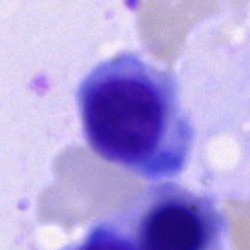

Impression → nucleated red cell.